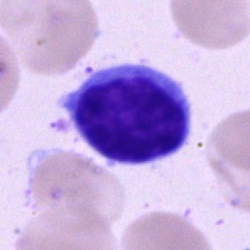The classification is lymphocyte.